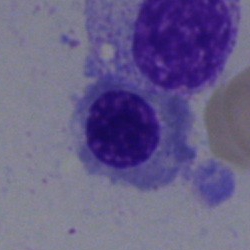
Morphological class: nucleated red cell.